Brightfield, 40× oil-immersion objective. Bone marrow aspirate smear. 250×250 — 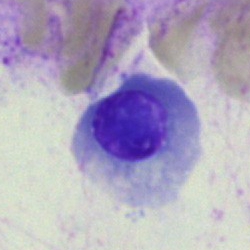

A nucleated red cell.